Bone marrow aspirate smear.
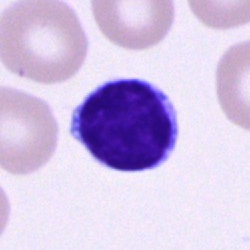Q: What is shown here?
A: This is a lymphocyte.